Cropped around one cell; bone marrow smear.
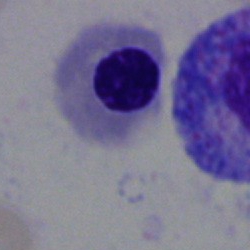Q: What is shown here?
A: An erythroblast.